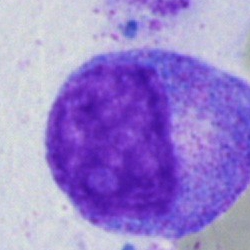 {"cell_type": "progranulocyte"}